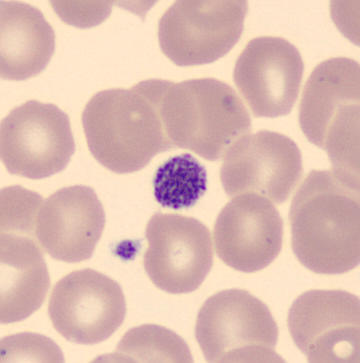 Showing a platelet (thrombocyte).